Bone marrow aspirate smear: 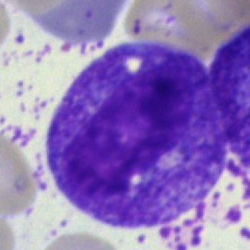

Morphology consistent with a metamyelocyte.